MGG-stained · bone marrow smear · image size 250×250.
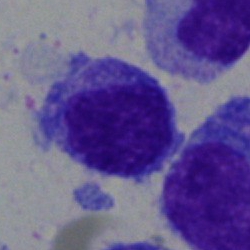Q: Which cell type is shown here?
A: This is a lymphocyte.